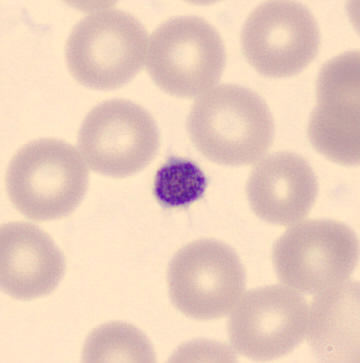 Impression → thrombocyte.

Peripheral blood smear; 360 by 363 pixels.